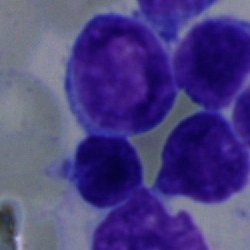
Q: Identify the cell.
A: Blast.